Bone marrow smear.
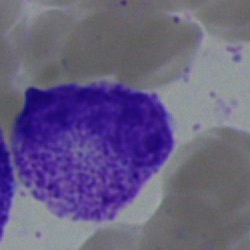 Classification = metamyelocyte.